Bone marrow smear: 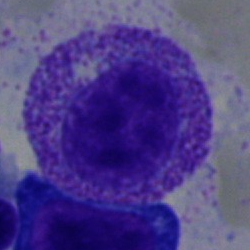
{"cell_type": "myelocyte", "lineage": "myeloid"}